Peripheral blood film
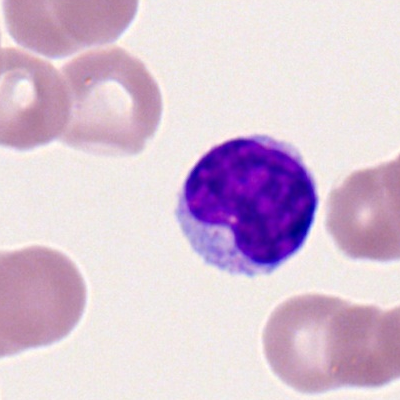Q: What is shown here?
A: It is a typical lymphocyte.